Peripheral blood smear · 400×400
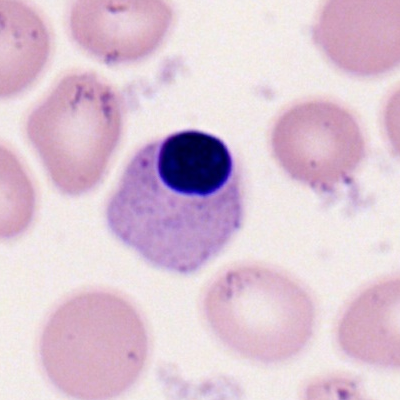 Morphology — normoblast.